Bone marrow smear: 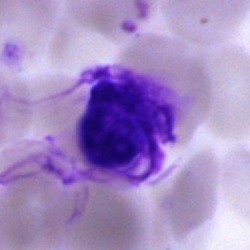 Q: What is shown here?
A: It is an artifact.